Bone marrow smear:
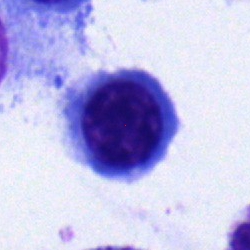

Specimen: bone marrow smear.
Cell type: nucleated red blood cell.
Lineage: erythroid.